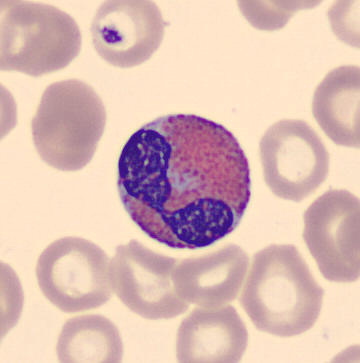
{"cell_type": "eosinophilic granulocyte", "lineage": "myeloid"}